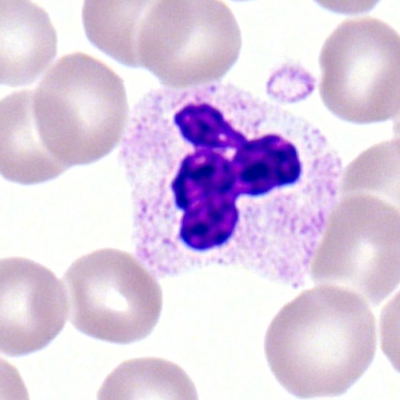

{"cell_type": "neutrophil (segmented)"}